Cropped around one cell. Bone marrow smear
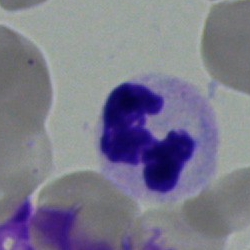

The cell shown is a neutrophil (segmented).